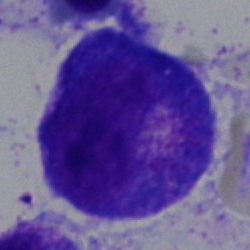

Bone marrow smear showing a promyelocyte.